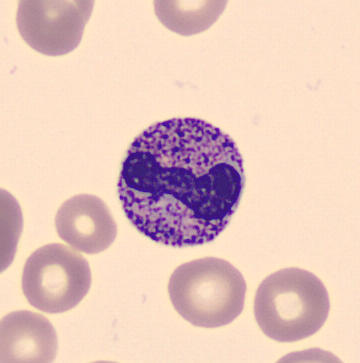

Morphological class = band neutrophil.